May-Grünwald-Giemsa/Pappenheim stain; bone marrow smear.
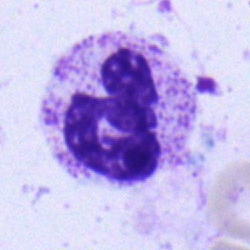 Morphological class = segmented neutrophil.